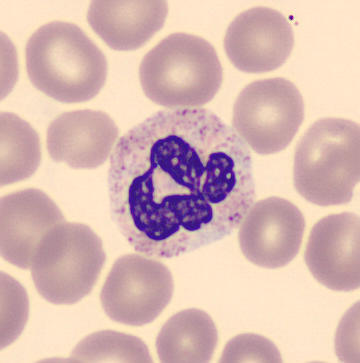

Peripheral blood film. Field centered on one cell. Image size 360×363.
Showing a polymorphonuclear neutrophil.